Bone marrow smear. 250×250 px. Pappenheim-stained — 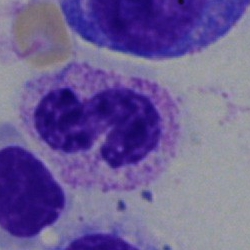Morphology → segmented neutrophil.